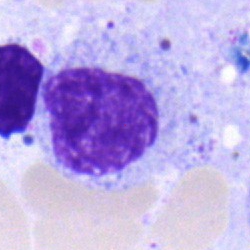Cell: myelocyte.